Bone marrow smear
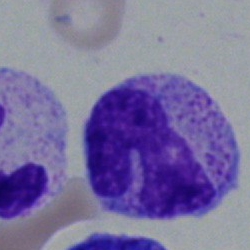Morphology — stab cell.